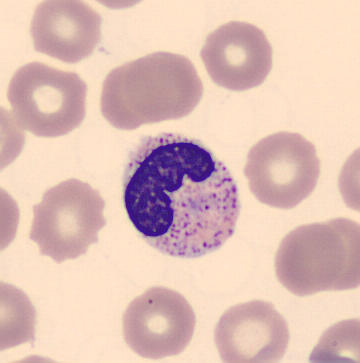

Cell type = neutrophil (band).